Bone marrow aspirate smear:
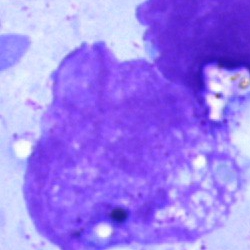

Showing an artifact.